Bone marrow aspirate smear.
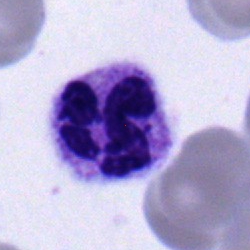

The cell type is polymorphonuclear neutrophil.